Bone marrow aspirate smear; 250×250:
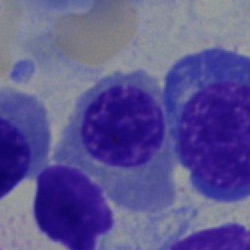

Q: Which cell type is shown here?
A: It is an erythroblast.